Bone marrow smear: 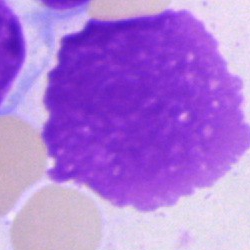

The cell type is artifact.